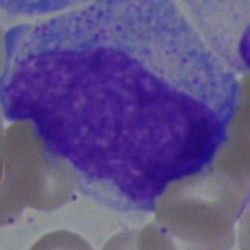
Q: What is shown here?
A: This is a progranulocyte.